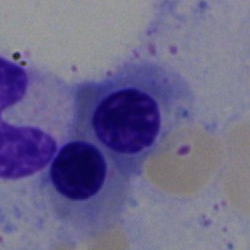 Cell type: nucleated red cell.